Bone marrow aspirate smear: 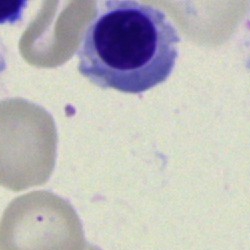

Morphology → artefact.